Bone marrow smear:
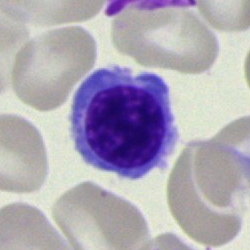 Q: Which cell type is shown here?
A: A nucleated red blood cell.